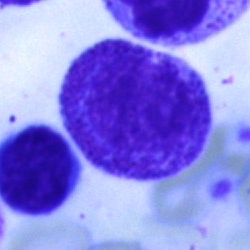
A promyelocyte on a bone marrow smear.